Bone marrow smear · 250×250 px:
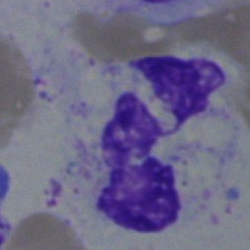
Classification — neutrophil (segmented).